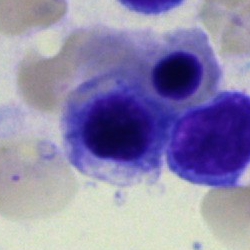An erythroblast on a bone marrow smear.